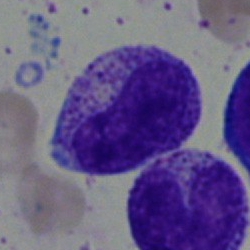

Morphological class = metamyelocyte.